Bone marrow smear; MGG-stained; brightfield, 40× oil-immersion objective: 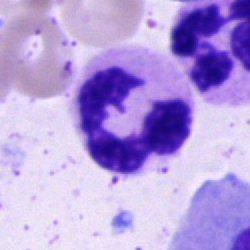

Morphological class — polymorphonuclear neutrophil.